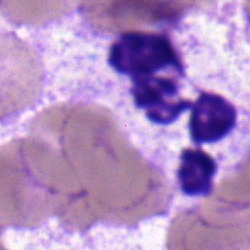
Q: What type of cell is this?
A: This is a segmented neutrophil.